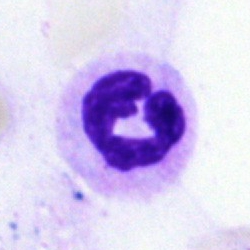
Cell: segmented neutrophil.